Bone marrow smear. 250×250 px. Pappenheim-stained: 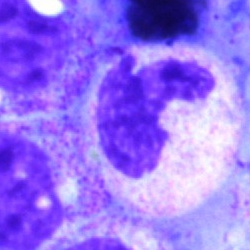Q: What cell is this?
A: It is a neutrophil (segmented).